100× oil immersion, 14.14 px/µm; field centered on one cell; peripheral blood film
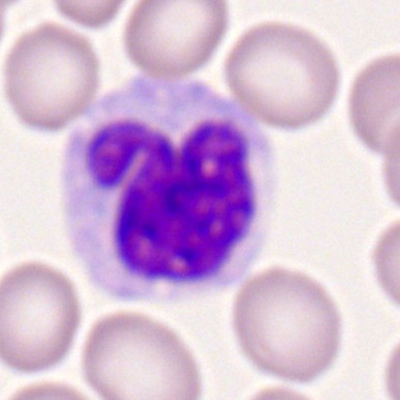

Morphological class = monocyte.